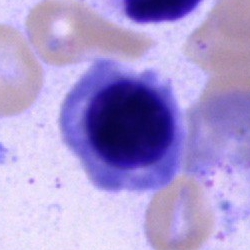Cell = erythroblast.